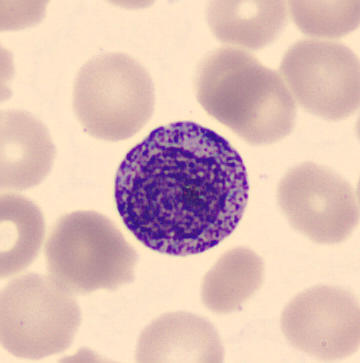Myelocyte.

Peripheral blood film.